Bone marrow smear
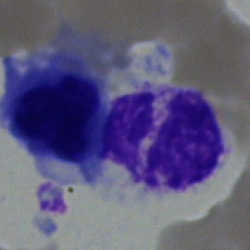

Q: What type of cell is this?
A: It is a polymorphonuclear neutrophil.